MGG-stained; bone marrow aspirate smear; field centered on one cell: 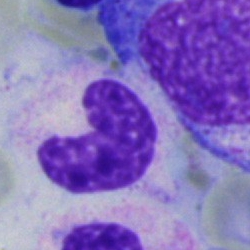
Classification — neutrophil (band).